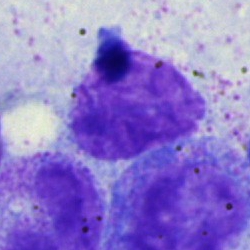 Morphological class — unidentifiable cell.